250×250 · bone marrow smear.
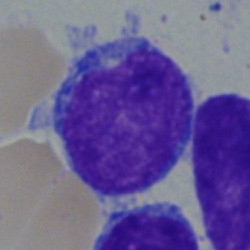
A blast.